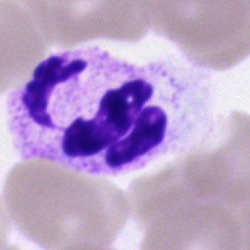Q: What type of cell is this?
A: This is a neutrophil (segmented).